Bone marrow aspirate smear
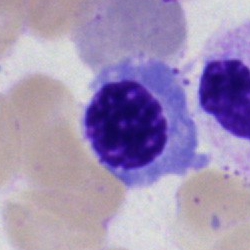 This is a basophil.